Bone marrow smear · May-Grünwald-Giemsa stain · 40× objective, oil immersion — 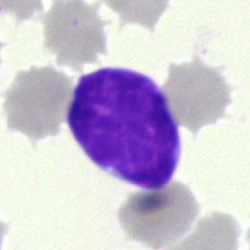

Q: What cell is this?
A: Lymphocyte.